Bone marrow aspirate smear.
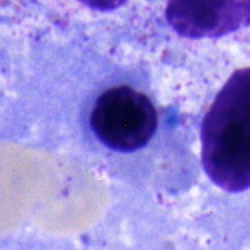
Cell: nucleated red blood cell.